May-Grünwald-Giemsa stain; 250×250; bone marrow smear — 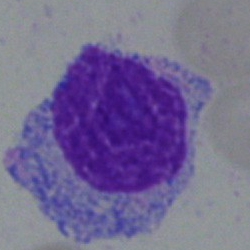{"cell_type": "blast"}